Brightfield, 40× oil-immersion objective; bone marrow smear.
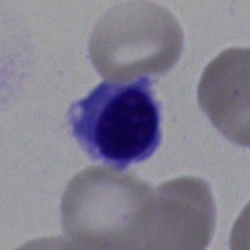
Cell type — erythroblast.